Cropped around one cell · bone marrow aspirate smear:
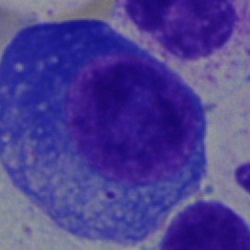

Q: What is the morphological classification of this cell?
A: This is a plasma cell.